Peripheral blood smear
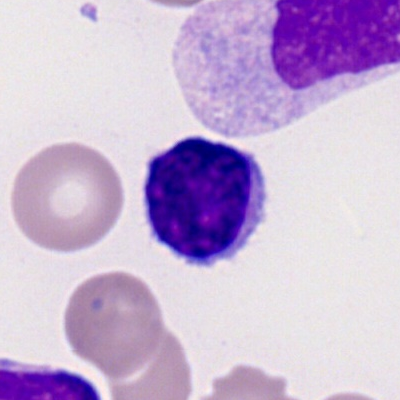

Morphology — typical lymphocyte.